Bone marrow smear: 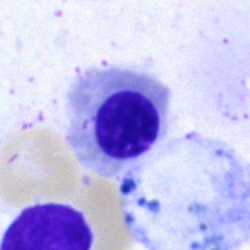Q: What is the morphological classification of this cell?
A: A nucleated red blood cell.